Bone marrow smear; cropped around one cell: 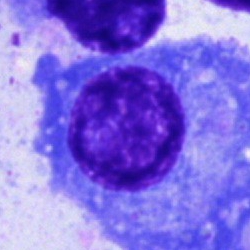

Impression → plasmacyte.